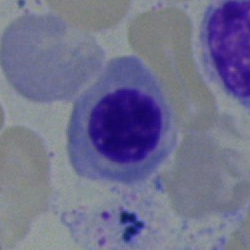A nucleated red blood cell.